Bone marrow aspirate smear: 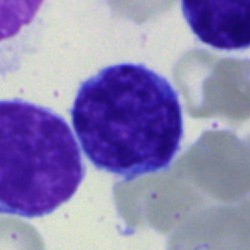
A lymphocyte.